Bone marrow aspirate smear.
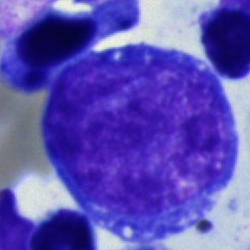
A blast cell.